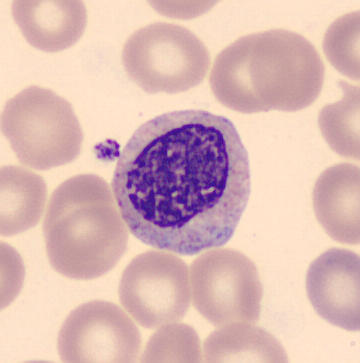 {"cell_type": "myelocyte", "lineage": "myeloid"} Acquisition: Peripheral blood film; MGG-stained; single-cell crop.